Bone marrow smear.
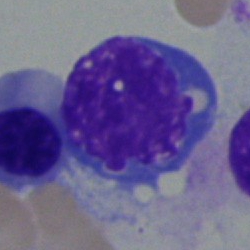Morphology consistent with a nucleated red blood cell.